Bone marrow aspirate smear — 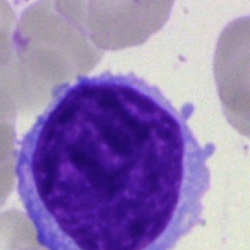 Morphology → lymphocyte.